Bone marrow smear · May-Grünwald-Giemsa/Pappenheim stain
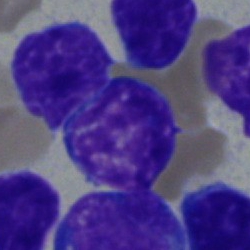The morphological class is lymphocyte.